Brightfield, 100× oil-immersion objective. Peripheral blood film: 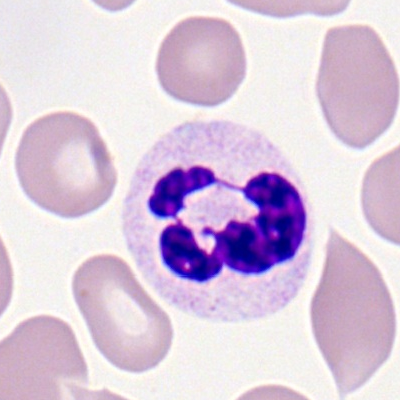Cell = polymorphonuclear neutrophil.